Bone marrow aspirate smear.
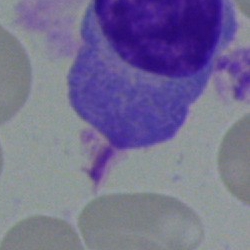Specimen: bone marrow aspirate smear.
Cell type: plasmacyte.
Lineage: lymphoid.